Bone marrow aspirate smear. 250×250 px. 40× oil immersion.
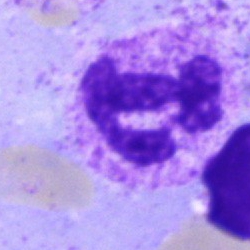 Q: Identify the cell.
A: It is a segmented neutrophil.